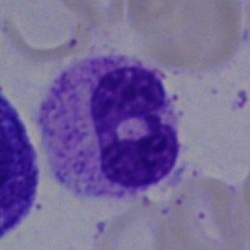 Neutrophil (segmented).